Bone marrow aspirate smear:
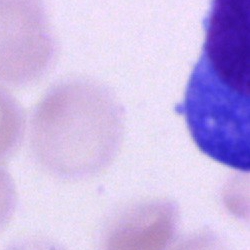Unidentifiable cell.